May-Grünwald-Giemsa stain; bone marrow smear — 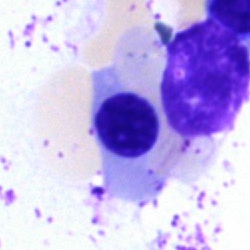
Q: Which cell type is shown here?
A: Normoblast.